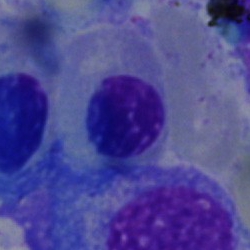

A nucleated red cell.